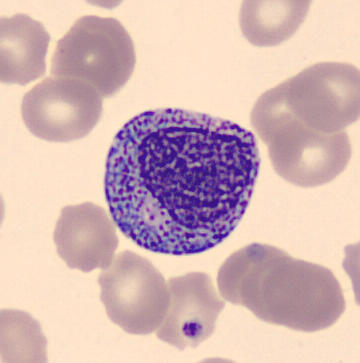

Peripheral blood smear showing a myelocyte.